Peripheral blood film:
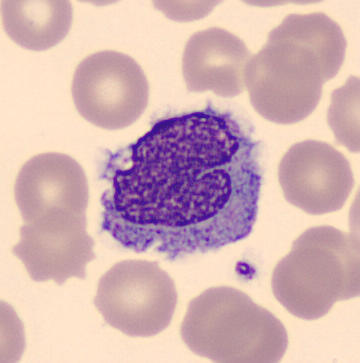
Monocyte.